Field centered on one cell; 250×250 px; bone marrow aspirate smear:
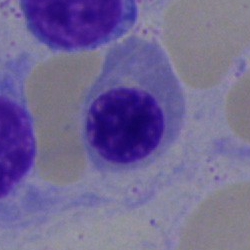

Cell at the center identified as an erythroblast.